Bone marrow smear · single-cell crop — 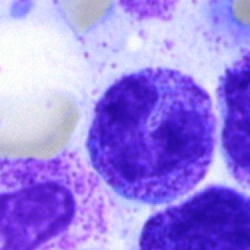 Stab cell.